May-Grünwald-Giemsa/Pappenheim stain · bone marrow aspirate smear
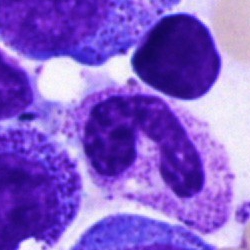Morphology consistent with a segmented neutrophil.